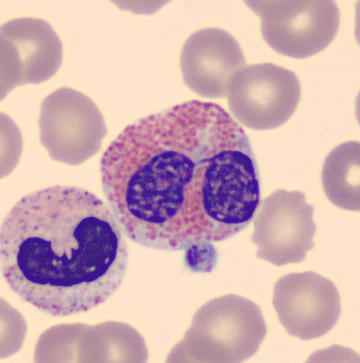 The cell type is eosinophilic granulocyte.